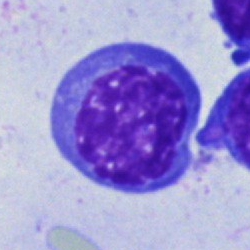

Classification: erythroblast.